Bone marrow smear: 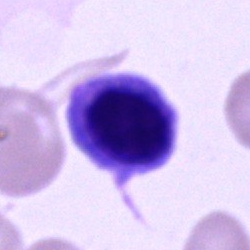 Cell — erythroblast.